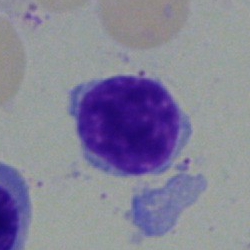
Lymphocyte.